Bone marrow smear — 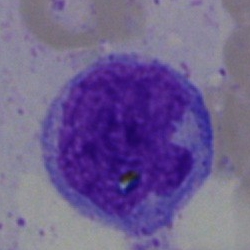 Q: Which cell type is shown here?
A: A monocyte.